Bone marrow aspirate smear.
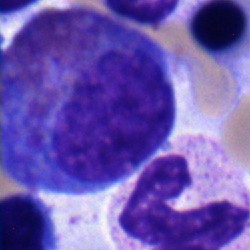 This is an eosinophilic granulocyte.